Bone marrow smear — 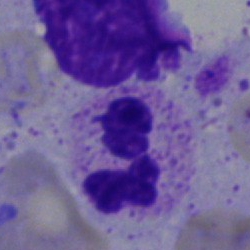
Q: What is shown here?
A: This is a segmented neutrophil.